Bone marrow aspirate smear · 250×250 px · May-Grünwald-Giemsa/Pappenheim stain.
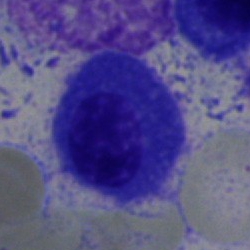
Impression — plasmacyte.